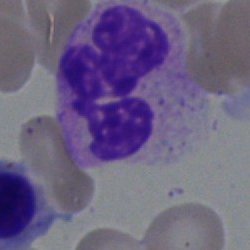 Segmented neutrophil.